40× objective, oil immersion; bone marrow aspirate smear.
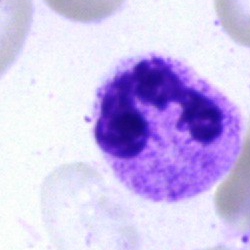

{"cell_type": "segmented neutrophil", "lineage": "myeloid"}